Bone marrow smear. May-Grünwald-Giemsa/Pappenheim stain — 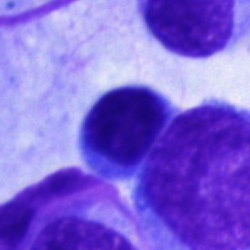Classification: lymphocyte.